May-Grünwald-Giemsa/Pappenheim stain · bone marrow smear — 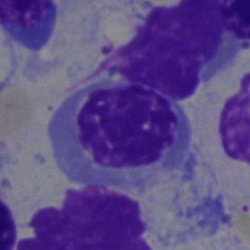

Nucleated red blood cell.